Bone marrow smear:
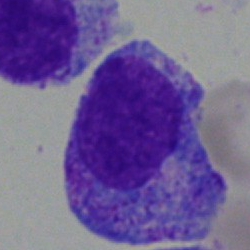 Cell — progranulocyte.